Bone marrow aspirate smear — 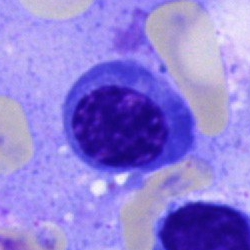

Morphology consistent with an erythroblast.